Peripheral blood smear:
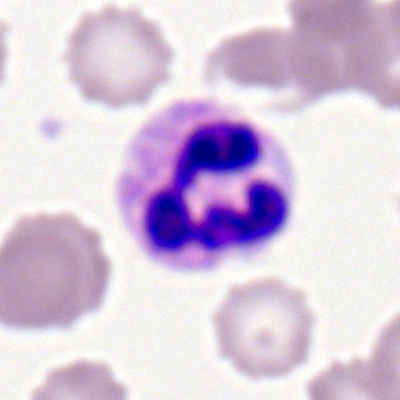

Q: Identify the cell.
A: Segmented neutrophil.